40× objective, oil immersion · bone marrow aspirate smear.
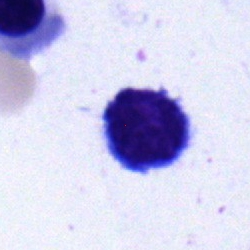{"cell_type": "lymphocyte", "lineage": "lymphoid"}